Bone marrow smear.
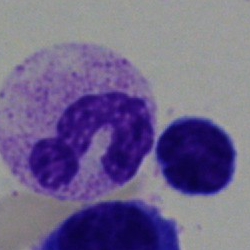
Specimen: bone marrow smear.
Morphological class: polymorphonuclear neutrophil.
Lineage: myeloid.